Cropped around one cell. Peripheral blood film
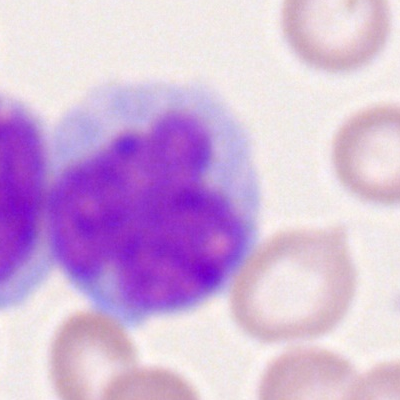 Classification — monocyte.